250×250. Bone marrow smear: 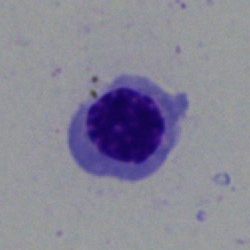{"cell_type": "erythroblast", "lineage": "erythroid"}